Bone marrow aspirate smear:
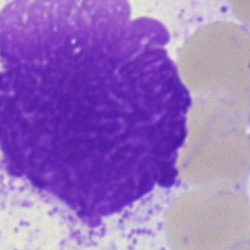

Classification = artefact.